Bone marrow smear.
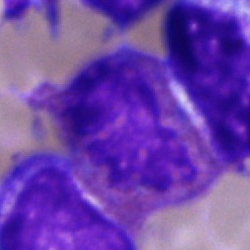
Cell — eosinophilic granulocyte.